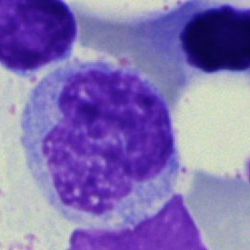
Q: Identify the cell.
A: This is a monocyte.